Peripheral blood film
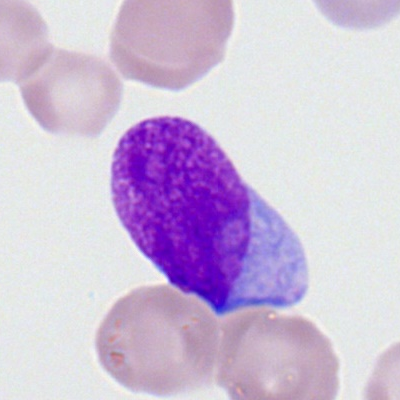

Cell at the center identified as a myeloblast.